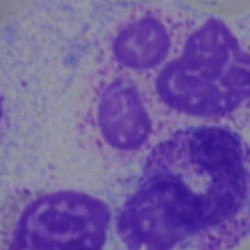 An artifact on a bone marrow smear.